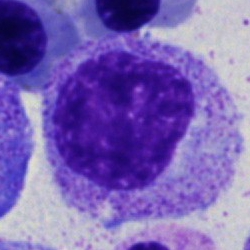Specimen: bone marrow smear.
Cell type: myelocyte.
Lineage: myeloid.